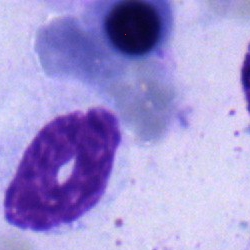 Morphology consistent with a normoblast.